Bone marrow aspirate smear: 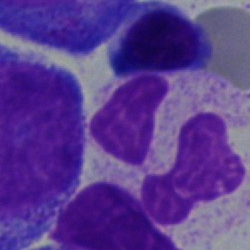

Q: What is shown here?
A: A neutrophil (segmented).